Peripheral blood smear
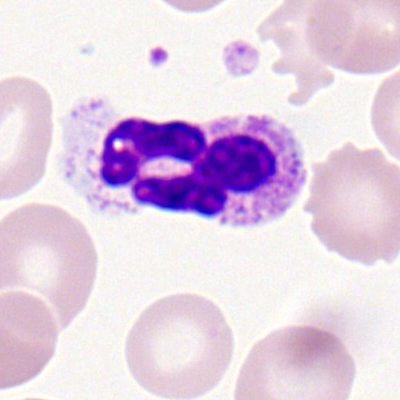
Morphology — neutrophil (segmented).